Bone marrow smear
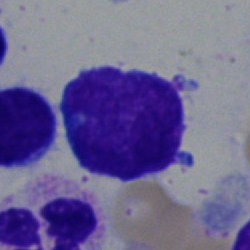

Cell type — lymphocyte.